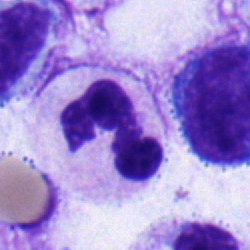

Classification: myelocyte.